Bone marrow aspirate smear: 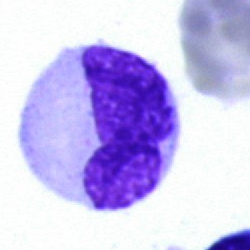Q: What type of cell is this?
A: This is a neutrophil (band).